Bone marrow smear; 40× objective, oil immersion; May-Grünwald-Giemsa stain — 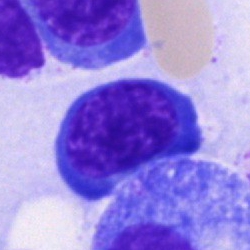 Cell = erythroblast.